Single-cell crop; bone marrow aspirate smear.
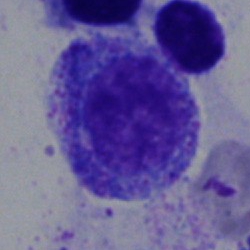 Morphology — promyelocyte.